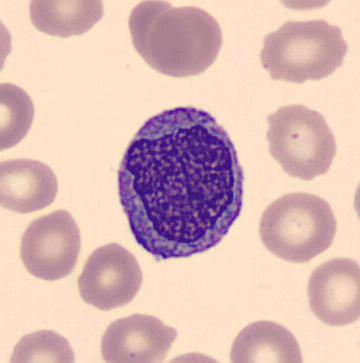
Peripheral blood smear. Cell: monocyte.